40× oil immersion. Bone marrow smear: 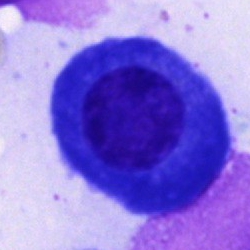

Morphology consistent with a plasma cell.